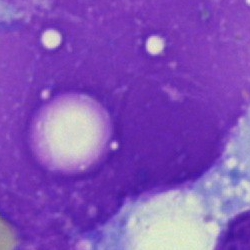

Cell: artifact.